Peripheral blood film:
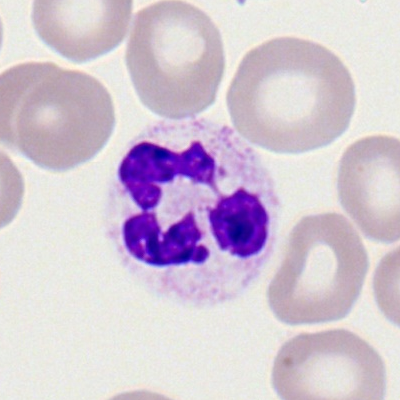Cell: segmented neutrophil.